Bone marrow smear.
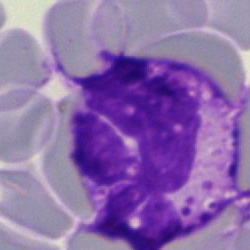

Specimen: bone marrow aspirate smear.
Cell type: basophilic granulocyte.